May-Grünwald-Giemsa/Pappenheim stain · bone marrow aspirate smear · brightfield microscopy, 40× oil immersion
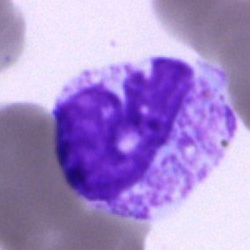

Morphology → neutrophil (segmented).